Bone marrow smear — 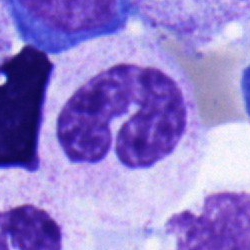 Morphology consistent with a band neutrophil.